Brightfield microscopy, 40× oil immersion · Pappenheim-stained · bone marrow aspirate smear — 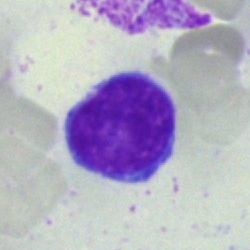
Q: Identify the cell.
A: A lymphocyte.